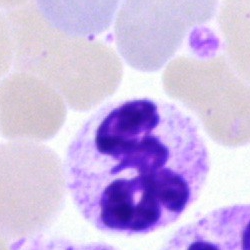 Q: What type of cell is this?
A: This is a segmented neutrophil.